Bone marrow smear · 250×250 · single-cell crop:
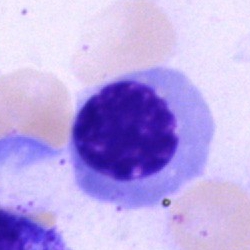 {"cell_type": "nucleated red blood cell", "lineage": "erythroid"}